Bone marrow aspirate smear:
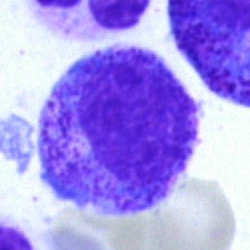
Impression — myelocyte.